Bone marrow aspirate smear · single-cell crop.
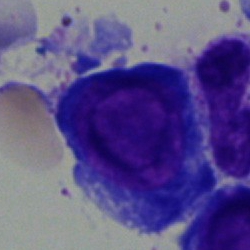

Cell type = pronormoblast.